Cropped around one cell. Bone marrow aspirate smear: 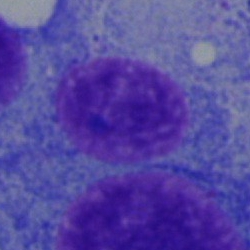 Q: What is the morphological classification of this cell?
A: This is a plasmacyte.